Bone marrow smear:
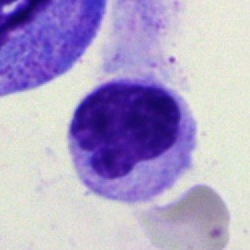

Q: What is the morphological classification of this cell?
A: This is a segmented neutrophil.